Bone marrow smear
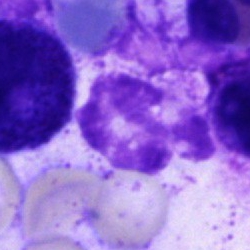 The morphological class is artefact.